Bone marrow smear — 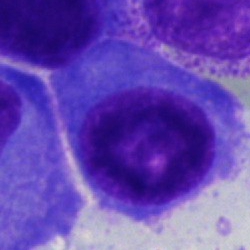 Plasmacyte.